Peripheral blood film:
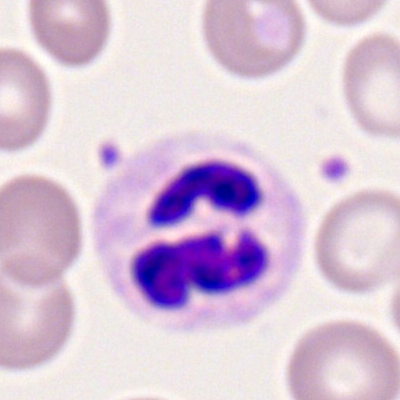 {"cell_type": "polymorphonuclear neutrophil"}